Bone marrow smear · 250×250 px: 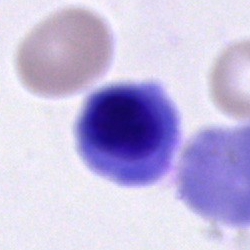Morphology consistent with a nucleated red cell.